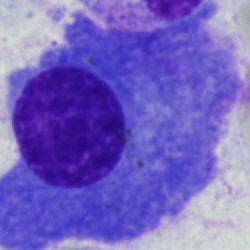Morphology — plasma cell.